Bone marrow smear: 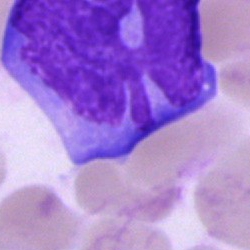The morphological class is unidentifiable cell.